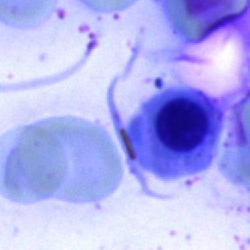Morphology consistent with a nucleated red cell.